MGG-stained. Bone marrow aspirate smear:
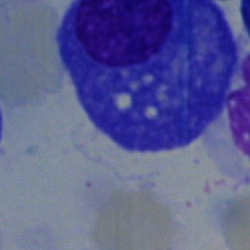
Classification: plasma cell.